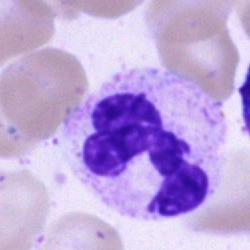

Q: What cell is this?
A: This is a segmented neutrophil.